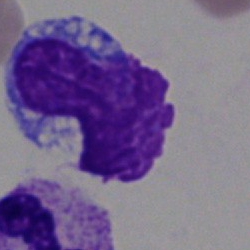

Classification — artifact.